40× objective, oil immersion · bone marrow smear
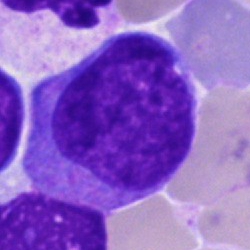 Specimen: bone marrow aspirate smear.
Cell: blast.